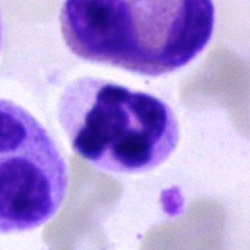 Morphology → polymorphonuclear neutrophil.